Bone marrow smear.
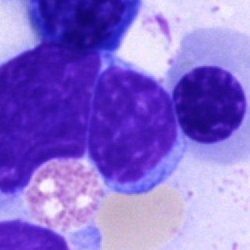

Lymphocyte.